MGG-stained; bone marrow aspirate smear:
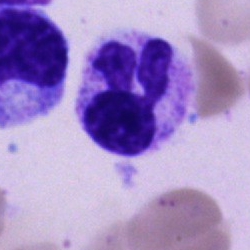 Showing a polymorphonuclear neutrophil.